40× oil immersion. Bone marrow smear
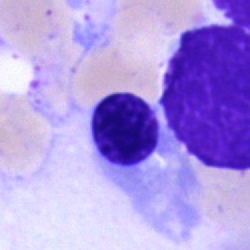
This is an erythroblast.